250 by 250 pixels · bone marrow aspirate smear · field centered on one cell:
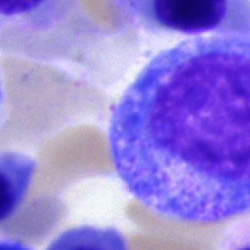Specimen: bone marrow smear.
Cell type: promyelocyte.
Lineage: myeloid.